Bone marrow aspirate smear · May-Grünwald-Giemsa/Pappenheim stain.
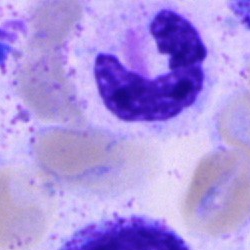

Morphology consistent with a band-form neutrophil.